Field centered on one cell; bone marrow aspirate smear; May-Grünwald-Giemsa stain.
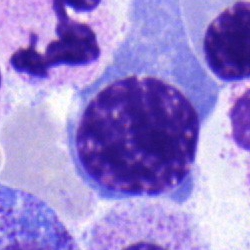

A nucleated red blood cell.